Peripheral blood smear:
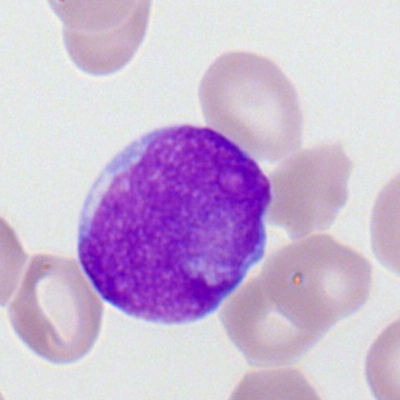Classification — myeloblast.